Bone marrow aspirate smear:
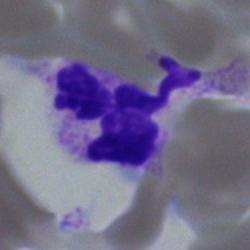Neutrophil (segmented).